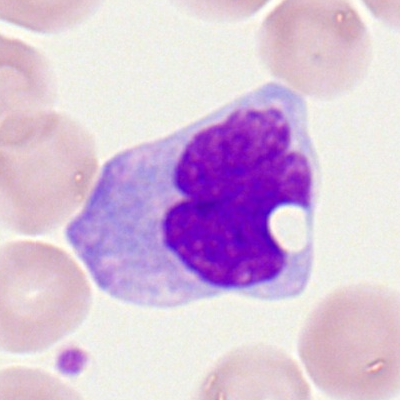
Morphological class: monocyte.